Bone marrow smear.
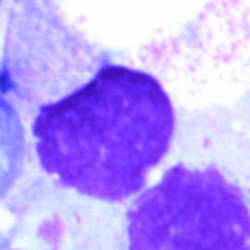Morphological class: artefact.